Bone marrow smear: 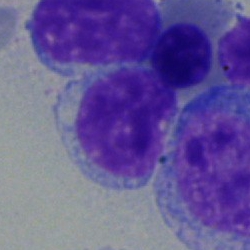 The cell is lymphocyte.